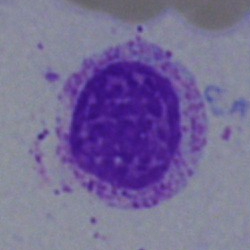 Bone marrow aspirate smear, cell at the center — myelocyte.